Bone marrow smear:
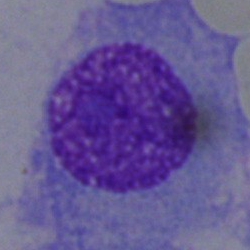

Specimen: bone marrow smear.
Cell type: plasma cell.
Lineage: lymphoid.